Peripheral blood smear. 100× oil immersion — 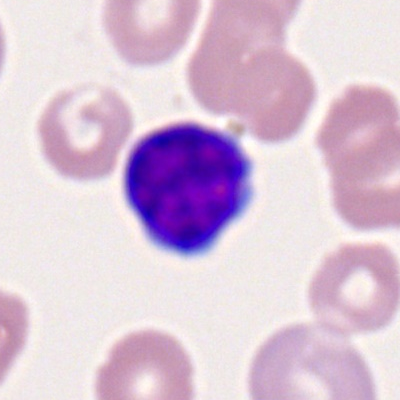Cell: lymphocyte.